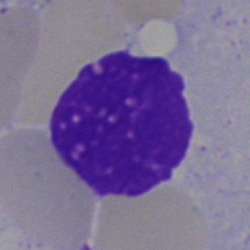
Q: What is shown here?
A: An artifact.